Peripheral blood film: 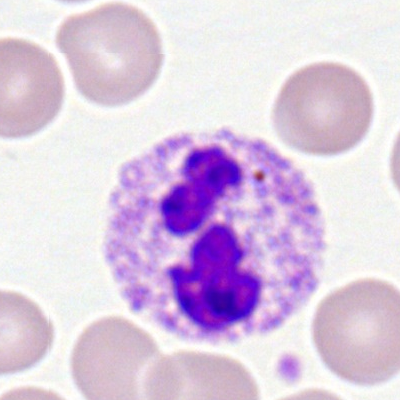

Cell type = polymorphonuclear neutrophil.